Peripheral blood film; 400 by 400 pixels
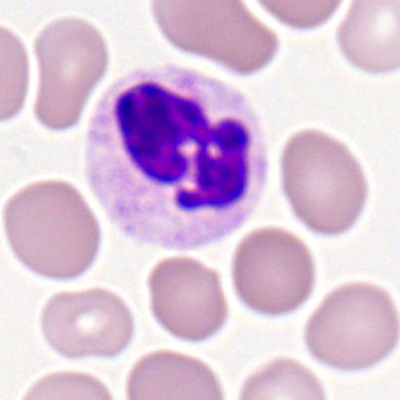Classification: neutrophil (segmented).